Bone marrow aspirate smear. Cropped around one cell: 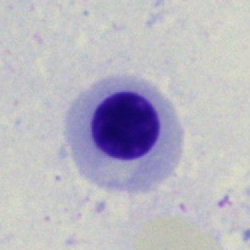
Cell type — erythroblast.